Bone marrow smear. 40× oil immersion:
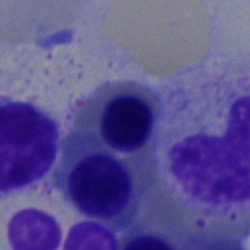 Morphological class — normoblast.